Bone marrow aspirate smear:
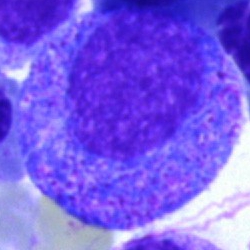

Cell type: promyelocyte.